Bone marrow smear · brightfield, 40× oil-immersion objective · 250 by 250 pixels:
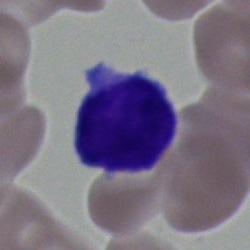
A lymphocyte.